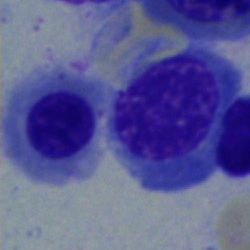 Cell at the center identified as an erythroblast.